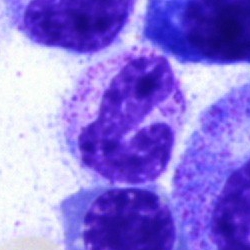 Specimen: bone marrow smear.
Cell type: neutrophil (band).
Lineage: myeloid.